Bone marrow smear.
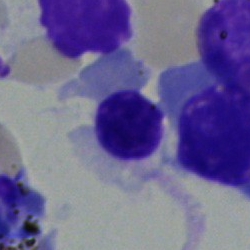 Cell — normoblast.